Bone marrow smear — 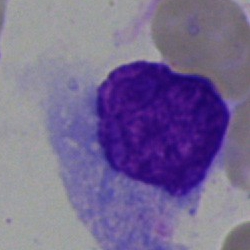
Morphology — artifact.